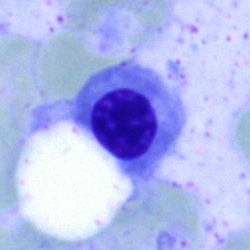 Morphological class = nucleated red cell.